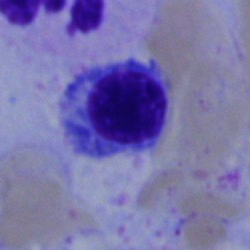

Q: What is the morphological classification of this cell?
A: A nucleated red cell.